Bone marrow smear
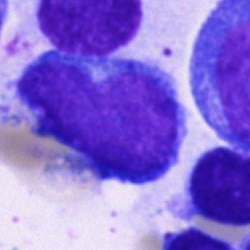Specimen: bone marrow smear.
Cell: blast.